Bone marrow aspirate smear. Brightfield, 40× oil-immersion objective. May-Grünwald-Giemsa/Pappenheim stain:
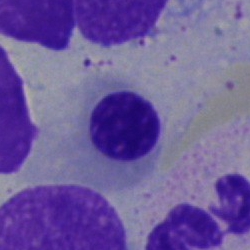 The cell shown is an erythroblast.